Bone marrow aspirate smear · brightfield, 40× oil-immersion objective:
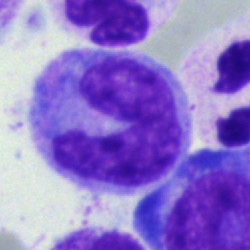

Morphology consistent with a monocyte.